250×250 px; bone marrow smear.
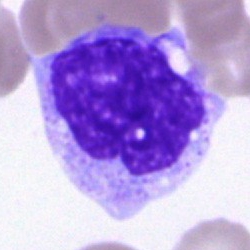
Morphology — monocyte.